Bone marrow smear
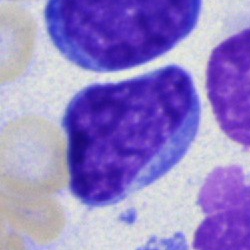 Cell at the center identified as a blast.